40× objective, oil immersion; bone marrow aspirate smear:
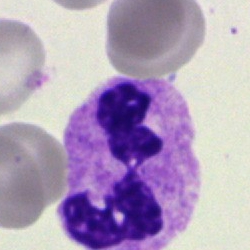
Specimen: bone marrow aspirate smear.
Cell: polymorphonuclear neutrophil.
Lineage: myeloid.